Bone marrow smear. Image size 250×250:
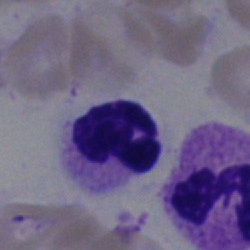
Morphology consistent with a neutrophil (segmented).